Cell of interest centered in the field. Bone marrow aspirate smear
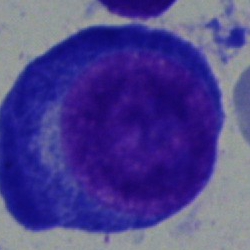Morphological class — pronormoblast.